Cropped around one cell · bone marrow smear — 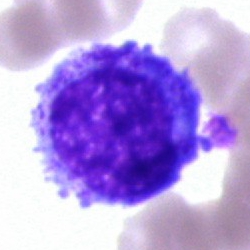
The cell type is progranulocyte.